Peripheral blood film. Image size 400×400. Romanowsky-stained
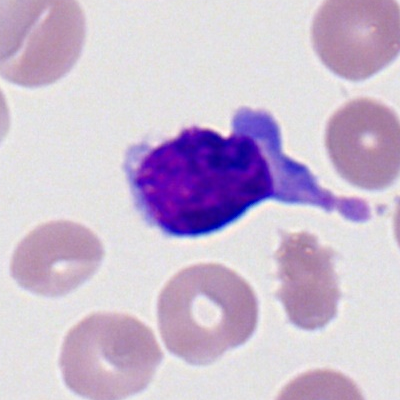 Specimen: peripheral blood smear.
Morphological class: typical lymphocyte.
Lineage: lymphoid.